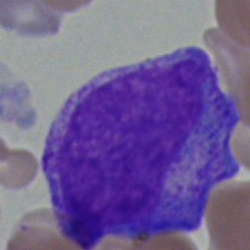 The cell shown is a promyelocyte.